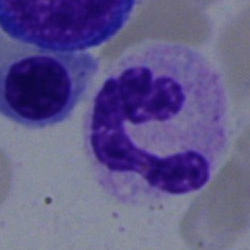 Specimen: bone marrow smear.
Cell: segmented neutrophil.
Lineage: myeloid.